Bone marrow aspirate smear.
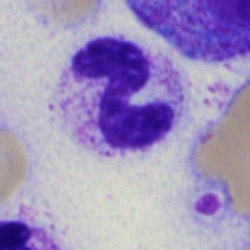 The cell shown is a band neutrophil.